Bone marrow aspirate smear — 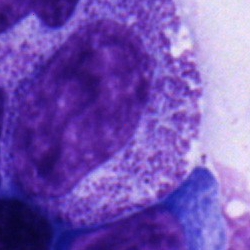

The morphological class is metamyelocyte.